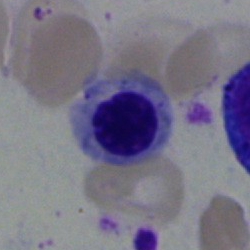 Bone marrow aspirate smear, cell at the center — erythroblast.